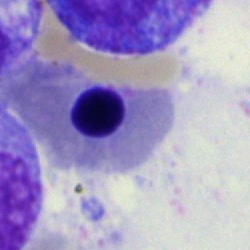

Classification: erythroblast.